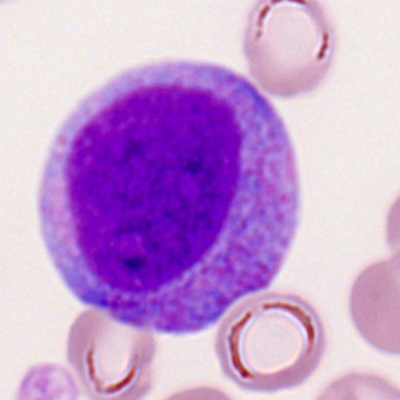
Peripheral blood smear showing a promyelocyte.